May-Grünwald-Giemsa stain · bone marrow smear · image size 250×250 — 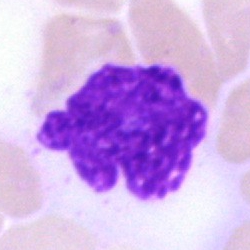 The cell shown is an artefact.